May-Grünwald-Giemsa/Pappenheim stain. Bone marrow aspirate smear
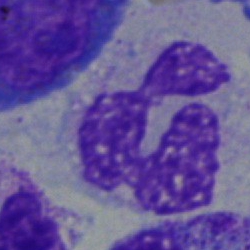 {"cell_type": "neutrophil (segmented)", "lineage": "myeloid"}